Single-cell crop; bone marrow aspirate smear.
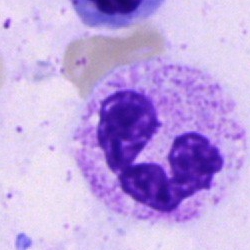 This is a segmented neutrophil.